Bone marrow aspirate smear — 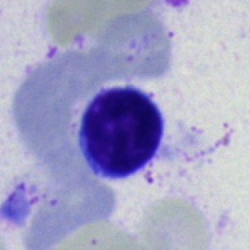
{"cell_type": "lymphocyte"}